Bone marrow aspirate smear:
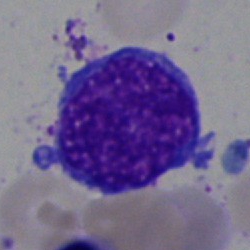

Cell type — lymphocyte.